Peripheral blood smear · CellaVision DM96 digital cell image — 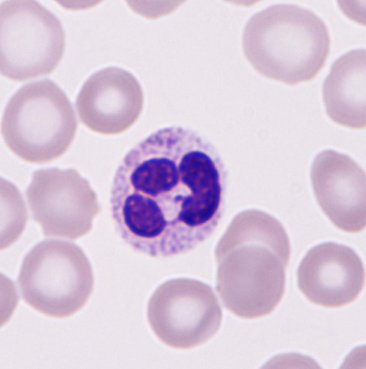
Showing a neutrophil granulocyte.